Bone marrow smear.
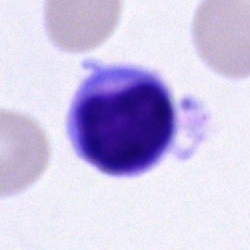 Cell: lymphocyte.